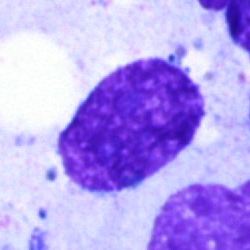

Cell at the center identified as an artefact.